Bone marrow smear.
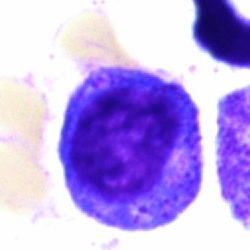 Cell: promyelocyte.